Bone marrow smear
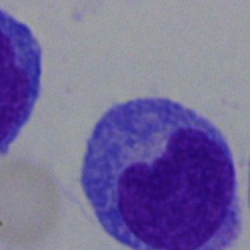 The cell shown is a blast.